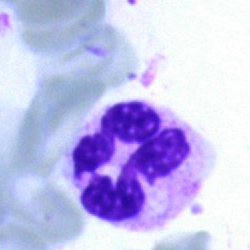
Cell type: polymorphonuclear neutrophil.